100× objective, oil immersion · peripheral blood film
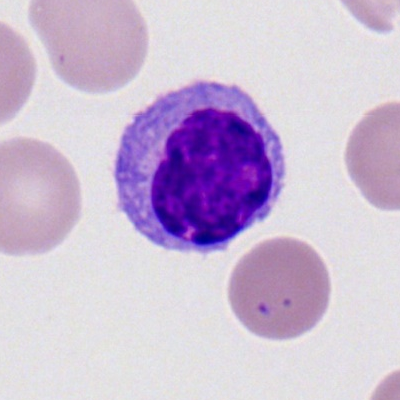Morphological class = typical lymphocyte.